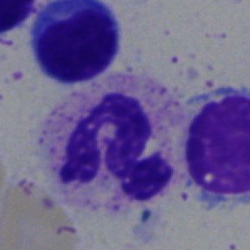

A neutrophil (segmented) on a bone marrow smear.